Bone marrow smear. Brightfield, 40× oil-immersion objective — 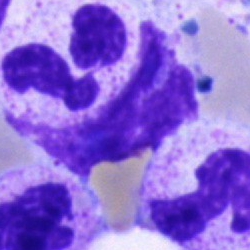Showing a neutrophil (segmented).